Bone marrow smear. 250×250 px. Pappenheim-stained — 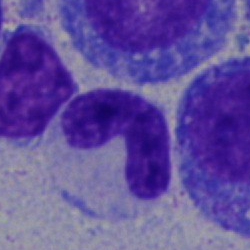This is a segmented neutrophil.